Peripheral blood smear.
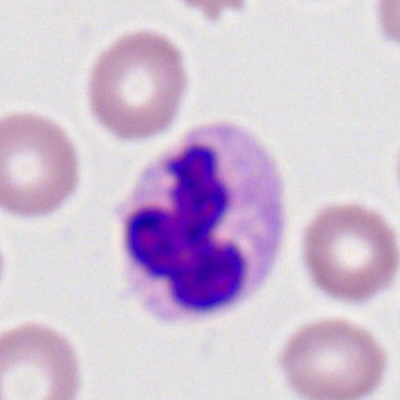Impression → neutrophil (segmented).